Bone marrow aspirate smear; single-cell crop; MGG-stained
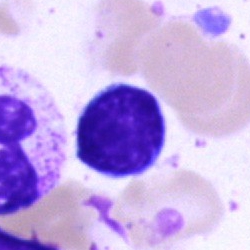
Morphology — lymphocyte.